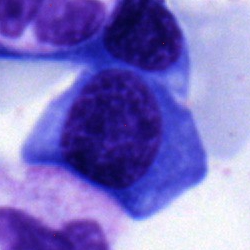Cell — plasmacyte.